Bone marrow smear: 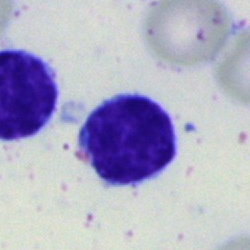
Cell type — lymphocyte.